Peripheral blood film:
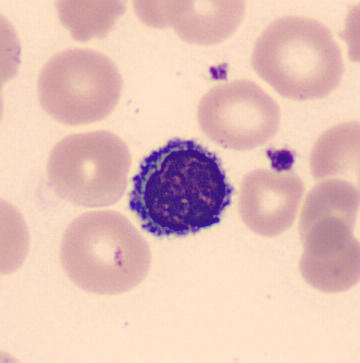

Classification — lymphocyte.